Bone marrow aspirate smear · May-Grünwald-Giemsa stain.
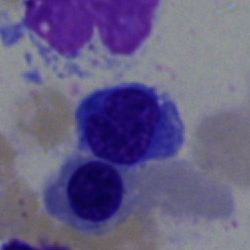
Impression — erythroblast.